Bone marrow smear: 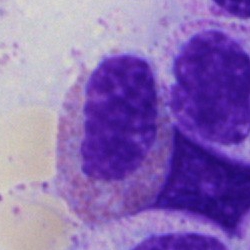Q: Which cell type is shown here?
A: It is an eosinophil.